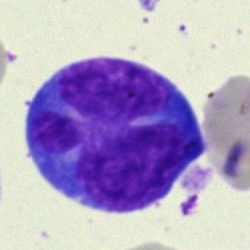

Impression → blast.